Brightfield microscopy, 40× oil immersion · 250 by 250 pixels · bone marrow aspirate smear
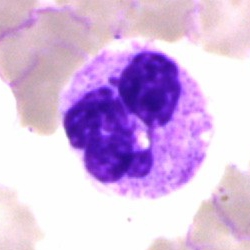Specimen: bone marrow aspirate smear.
Morphological class: segmented neutrophil.
Lineage: myeloid.